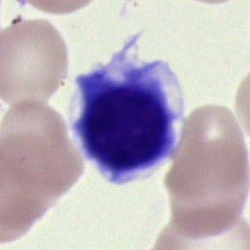

Bone marrow aspirate smear, cell at the center — normoblast.